Bone marrow aspirate smear
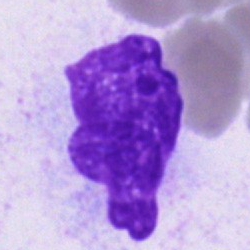 Specimen: bone marrow aspirate smear.
Cell type: unidentifiable cell.